Bone marrow aspirate smear.
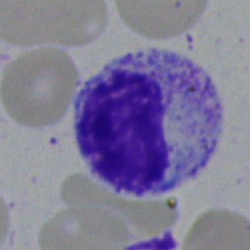
{"cell_type": "myelocyte", "lineage": "myeloid"}